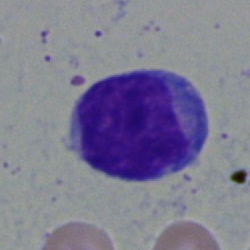 Bone marrow smear showing a lymphocyte.